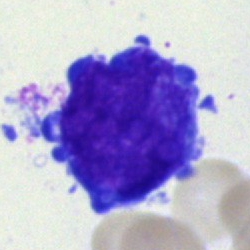
Cell: blast cell.